Bone marrow smear: 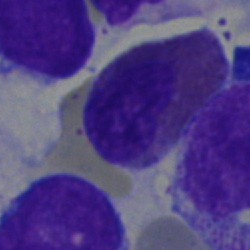
Specimen: bone marrow smear.
Morphological class: eosinophil.
Lineage: myeloid.